Single-cell crop. Pappenheim-stained. Bone marrow aspirate smear — 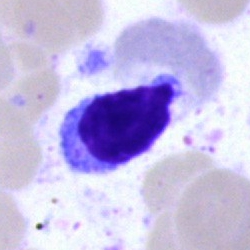

This is a lymphocyte.